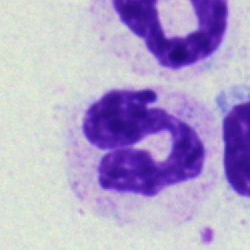
The cell shown is a neutrophil (segmented).